MGG-stained; bone marrow smear: 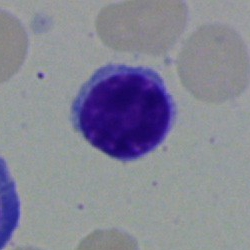Q: What is shown here?
A: Lymphocyte.